Bone marrow smear:
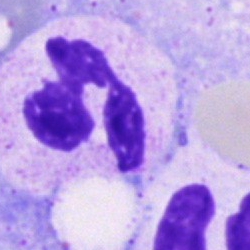

Classification = segmented neutrophil.